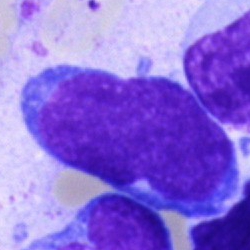
Bone marrow smear showing a blast.